Bone marrow smear
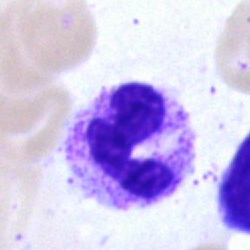
The cell shown is a polymorphonuclear neutrophil.